Bone marrow aspirate smear; May-Grünwald-Giemsa stain — 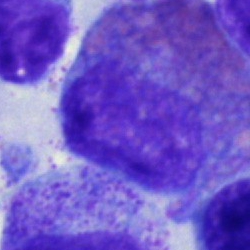 Morphological class: eosinophilic granulocyte.